Bone marrow smear:
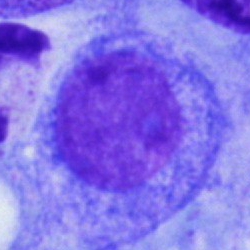

Morphology consistent with a progranulocyte.